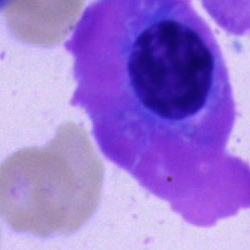 Q: What is the morphological classification of this cell?
A: It is a plasmacyte.